Bone marrow smear: 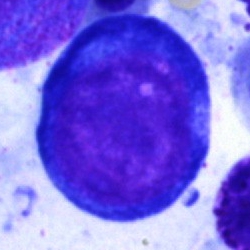

The cell is pronormoblast.